Image size 250×250; bone marrow aspirate smear:
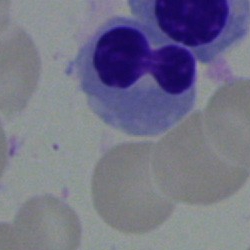 The cell shown is an erythroblast.